Bone marrow smear:
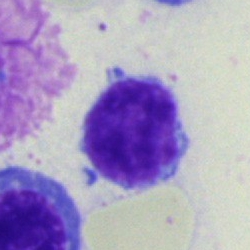

Cell at the center identified as a lymphocyte.